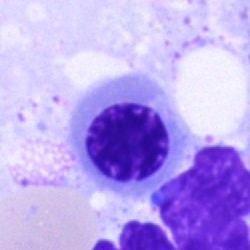 This is a normoblast.